Cropped around one cell · peripheral blood smear · automated cell imaging (CellaVision DM96).
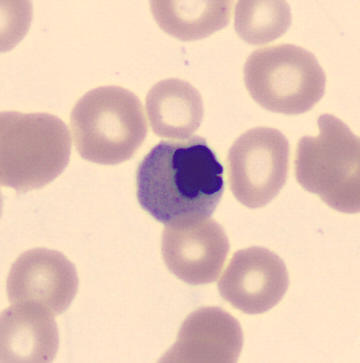
The morphological class is normoblast.